Bone marrow aspirate smear.
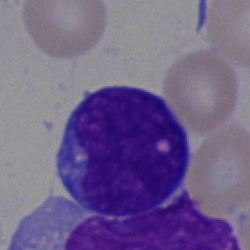The classification is blast.